Bone marrow aspirate smear:
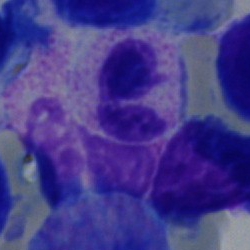
Classification = polymorphonuclear neutrophil.